Single-cell crop; bone marrow smear.
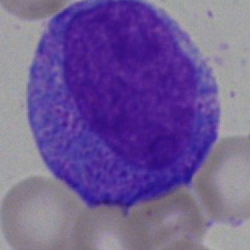

{"cell_type": "progranulocyte", "lineage": "myeloid"}